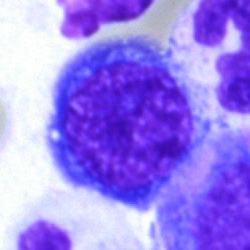
Single-cell crop from a bone marrow smear: nucleated red cell.